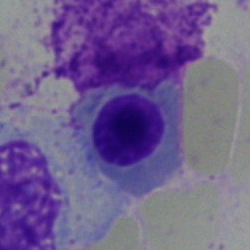 The cell is normoblast.